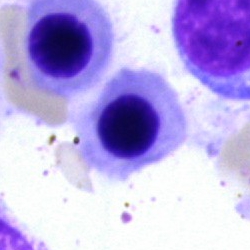 Morphology consistent with an erythroblast.